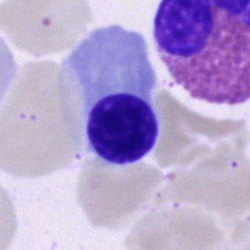 Morphological class = normoblast.